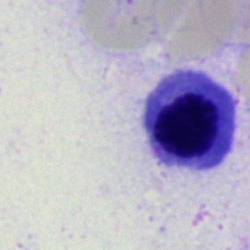 Q: What is shown here?
A: Nucleated red cell.